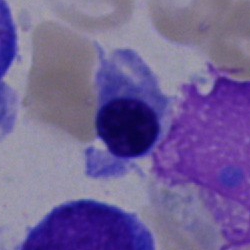Classification = nucleated red blood cell.